Bone marrow aspirate smear. May-Grünwald-Giemsa/Pappenheim stain: 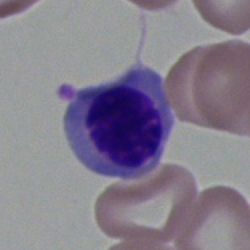 A nucleated red cell.